Bone marrow smear · cropped around one cell · Pappenheim-stained
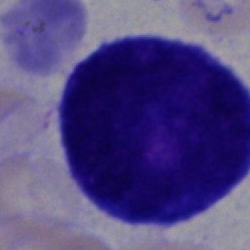
Cell at the center identified as a blast.